Bone marrow smear.
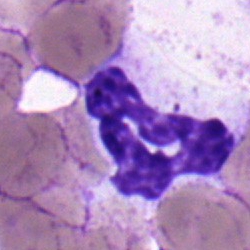
The cell shown is a polymorphonuclear neutrophil.